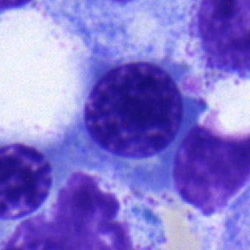
Impression — erythroblast.